Cell of interest centered in the field · bone marrow smear:
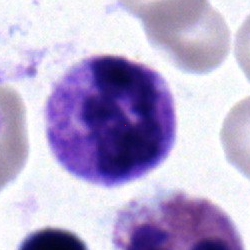

{"cell_type": "segmented neutrophil", "lineage": "myeloid"}